Bone marrow aspirate smear. 40× objective, oil immersion
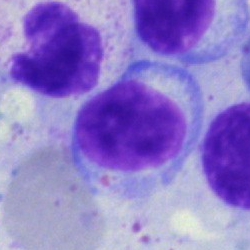
Q: What is the morphological classification of this cell?
A: It is a lymphocyte.